Bone marrow aspirate smear.
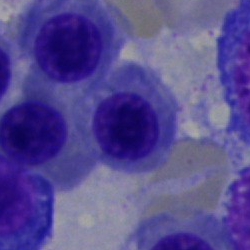The morphological class is normoblast.